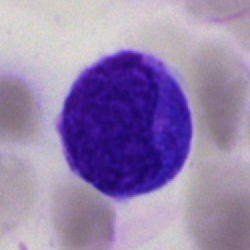

Cell at the center identified as a lymphocyte.